Brightfield, 100× oil-immersion objective; 400 by 400 pixels; peripheral blood smear.
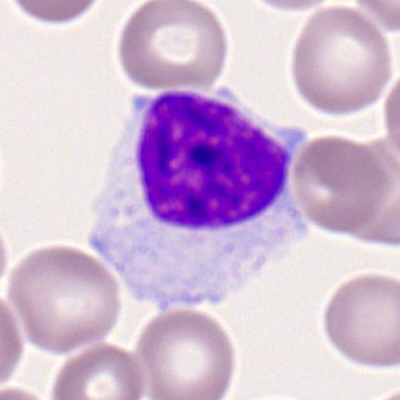

Showing a typical lymphocyte.